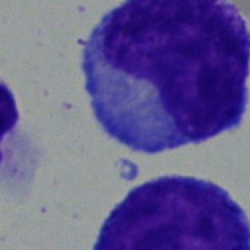 Q: Identify the cell.
A: A progranulocyte.